Bone marrow aspirate smear. 40× oil immersion.
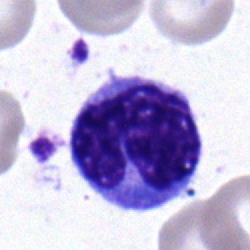 The cell is monocyte.